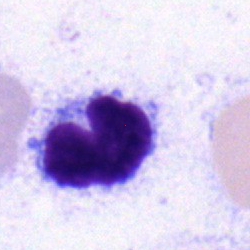Lymphocyte.